Bone marrow smear:
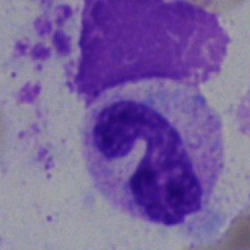 Morphological class: neutrophil (segmented).